Bone marrow aspirate smear: 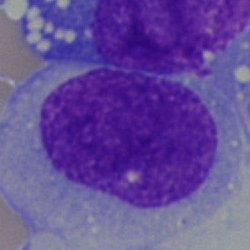This is a blast.